Bone marrow smear. Brightfield microscopy, 40× oil immersion. May-Grünwald-Giemsa stain
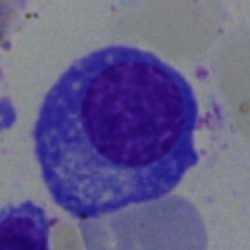This is a plasma cell.